Bone marrow smear — 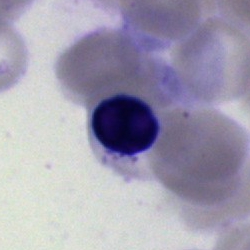

Erythroblast.